Peripheral blood film. Image size 400×400
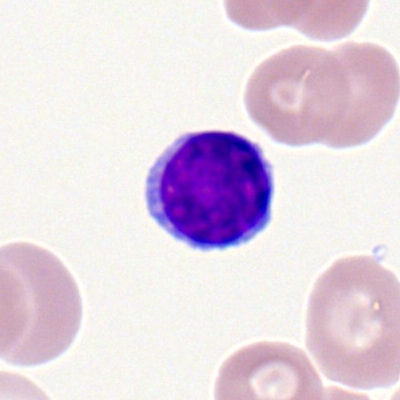A lymphocyte.